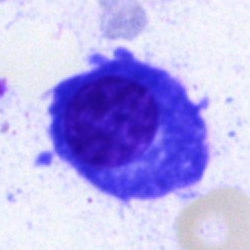 Bone marrow smear showing a plasmacyte.